Bone marrow smear.
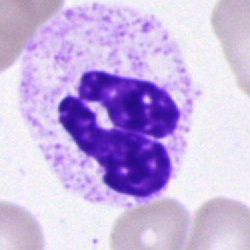

The cell shown is a neutrophil (segmented).